Bone marrow aspirate smear
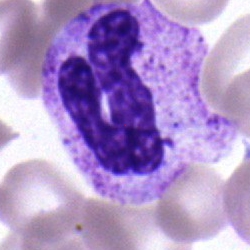

Specimen: bone marrow smear.
Cell: stab cell.
Lineage: myeloid.